250 by 250 pixels; bone marrow smear:
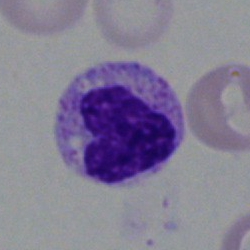 Morphological class = metamyelocyte.